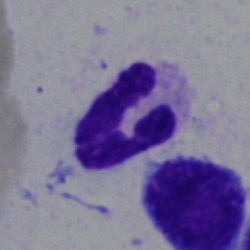 Specimen: bone marrow aspirate smear.
Cell: neutrophil (segmented).
Lineage: myeloid.